Brightfield, 40× oil-immersion objective. Bone marrow smear.
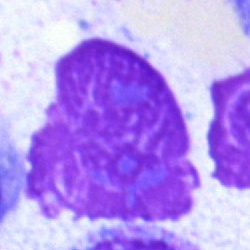
Cell type: artifact.